Bone marrow aspirate smear. MGG-stained
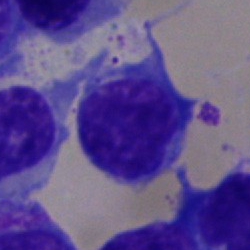

Morphology → blast.